Bone marrow smear. Single-cell crop. Brightfield, 40× oil-immersion objective: 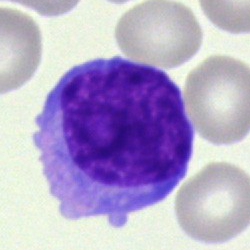 Q: What is shown here?
A: It is a blast.